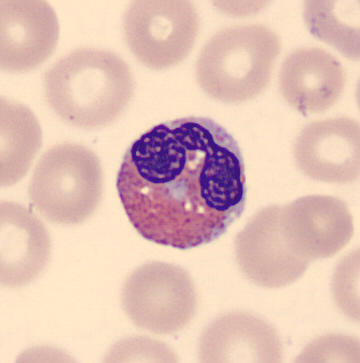
Peripheral blood smear. Morphological class — eosinophil.